Bone marrow smear — 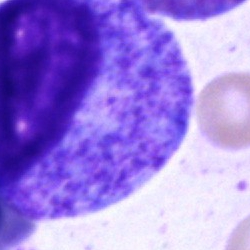

Showing a progranulocyte.